Bone marrow smear — 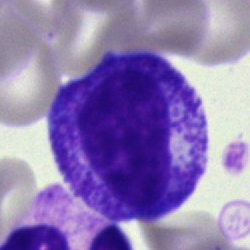Q: Which cell type is shown here?
A: It is a myelocyte.